Bone marrow aspirate smear · image size 250×250.
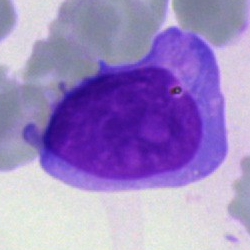 Morphological class = blast.